Bone marrow smear; MGG-stained; brightfield, 40× oil-immersion objective
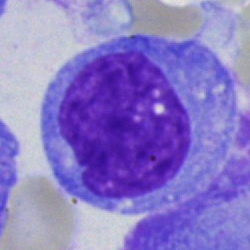 Blast cell.